Bone marrow aspirate smear · brightfield, 40× oil-immersion objective · May-Grünwald-Giemsa stain
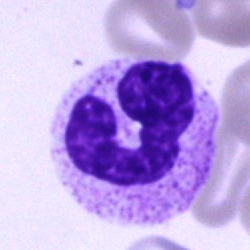

Specimen: bone marrow aspirate smear.
Cell type: polymorphonuclear neutrophil.
Lineage: myeloid.